May-Grünwald-Giemsa stain; single-cell crop; bone marrow aspirate smear:
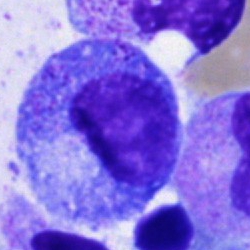
Specimen: bone marrow smear.
Cell type: promyelocyte.